Bone marrow aspirate smear:
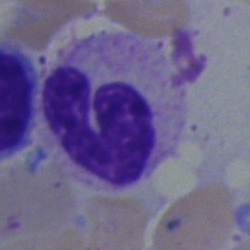

Morphological class: band neutrophil.